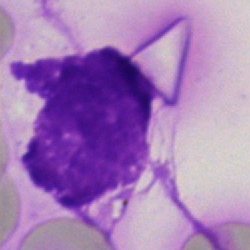
Morphological class: artefact.